Bone marrow aspirate smear:
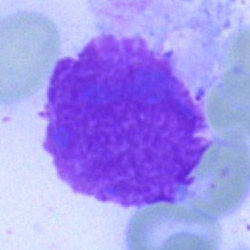 The cell shown is an artifact.